40× oil immersion; bone marrow smear.
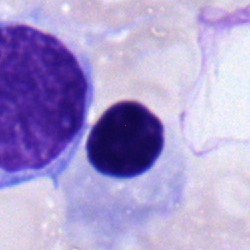Cell: nucleated red blood cell.